Image size 250×250; brightfield, 40× oil-immersion objective; bone marrow aspirate smear
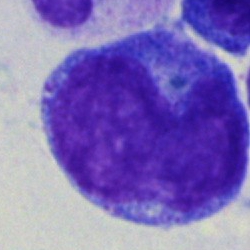

Showing a blast cell.